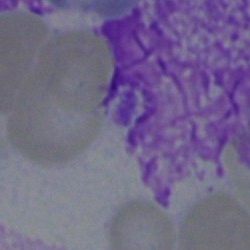
Q: What is shown here?
A: It is an artifact.